Single-cell crop. Bone marrow smear. 250×250
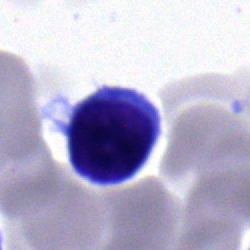Q: What is shown here?
A: A lymphocyte.